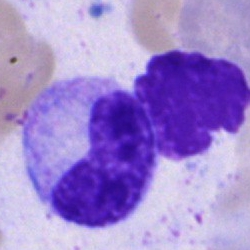 The morphological class is metamyelocyte.